40× oil immersion · bone marrow smear · single-cell crop — 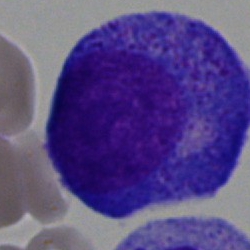
Q: What type of cell is this?
A: It is a progranulocyte.